Bone marrow aspirate smear. Field centered on one cell. MGG-stained — 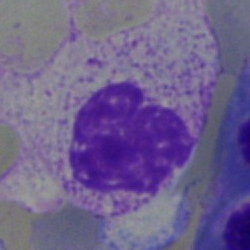
The morphological class is myelocyte.